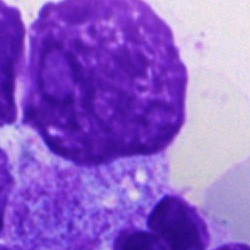The classification is artifact.